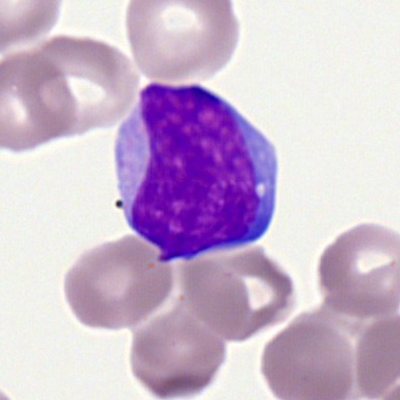 Cell at the center identified as a myeloid blast.